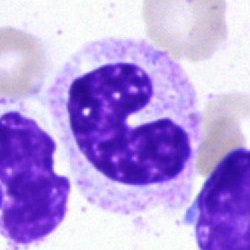

Q: Which cell type is shown here?
A: It is a band neutrophil.